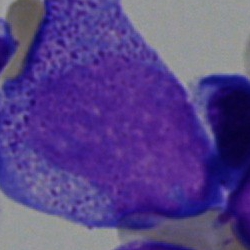 Bone marrow aspirate smear, cell at the center — progranulocyte.